Brightfield, 40× oil-immersion objective; May-Grünwald-Giemsa stain; bone marrow aspirate smear.
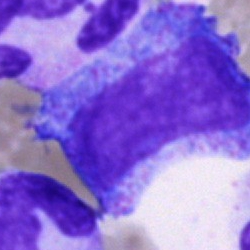

Q: What is shown here?
A: A progranulocyte.